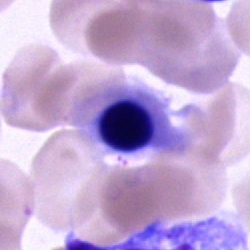

Nucleated red blood cell.